Bone marrow aspirate smear; cell of interest centered in the field
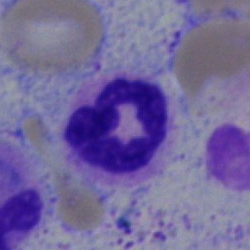 Morphological class: neutrophil (segmented).